Cropped around one cell; bone marrow smear
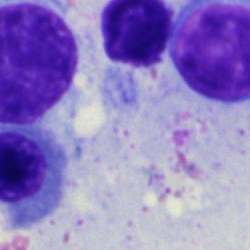 Impression — artifact.